Cropped around one cell · bone marrow aspirate smear
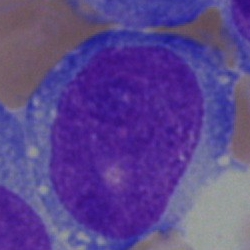
Q: What is the morphological classification of this cell?
A: A blast.